40× oil immersion · bone marrow smear: 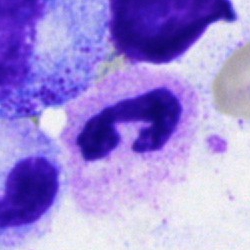 Morphological class = segmented neutrophil.